250×250 px. Bone marrow smear. May-Grünwald-Giemsa/Pappenheim stain:
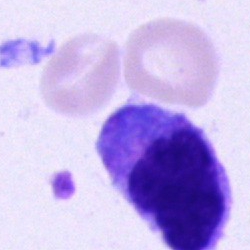

The cell shown is a monocyte.